Bone marrow smear. May-Grünwald-Giemsa/Pappenheim stain — 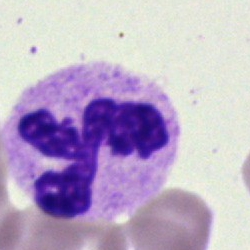
Showing a segmented neutrophil.